May-Grünwald-Giemsa/Pappenheim stain; bone marrow aspirate smear; 40× oil immersion
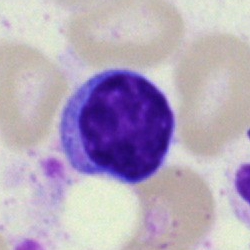

Impression → lymphocyte.